Bone marrow smear · 250×250 px — 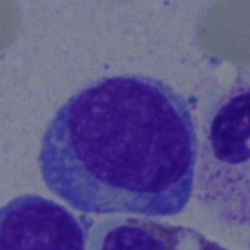Morphology → lymphocyte.